Bone marrow aspirate smear; May-Grünwald-Giemsa/Pappenheim stain
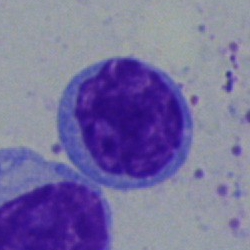
Specimen: bone marrow smear.
Cell type: lymphocyte.